Brightfield microscopy, 40× oil immersion. Bone marrow smear
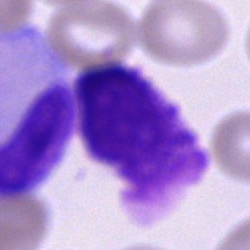

Morphology → artefact.